Bone marrow smear; cropped around one cell
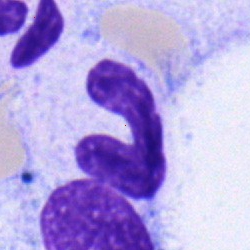 Band neutrophil.